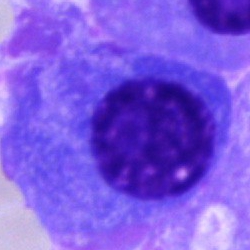
The cell shown is a plasmacyte.